Bone marrow aspirate smear · May-Grünwald-Giemsa/Pappenheim stain:
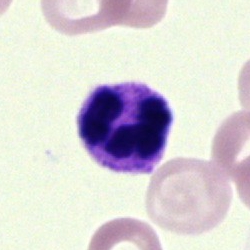 Showing a polymorphonuclear neutrophil.